Bone marrow smear: 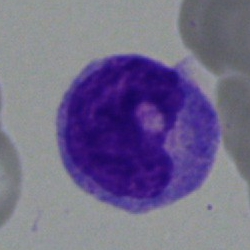

Q: What is shown here?
A: Monocyte.